Image size 250×250 · bone marrow aspirate smear
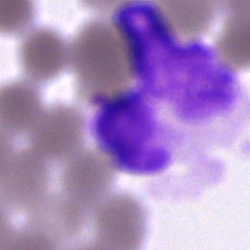Specimen: bone marrow aspirate smear.
Morphological class: artefact.